Bone marrow aspirate smear:
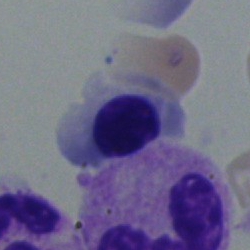
Morphological class: nucleated red cell.